Single-cell crop. 250×250 px. Bone marrow smear: 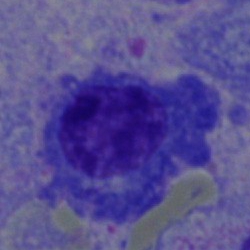 Q: What is the morphological classification of this cell?
A: It is a plasma cell.